Bone marrow smear.
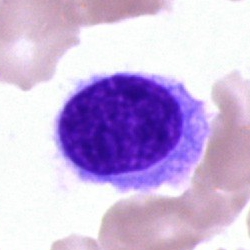
Showing a hairy cell.